Bone marrow aspirate smear: 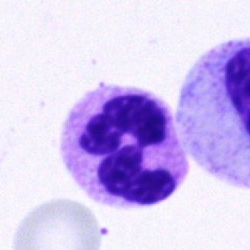{"cell_type": "polymorphonuclear neutrophil", "lineage": "myeloid"}